40× objective, oil immersion; cropped around one cell; bone marrow aspirate smear: 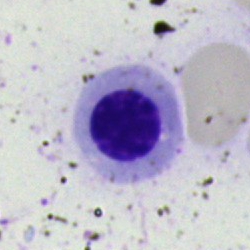
Q: What type of cell is this?
A: A normoblast.